Bone marrow aspirate smear:
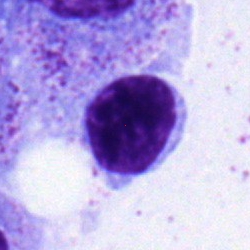 Classification = lymphocyte.